Pappenheim-stained · bone marrow smear: 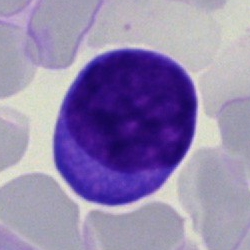
Showing a lymphocyte.